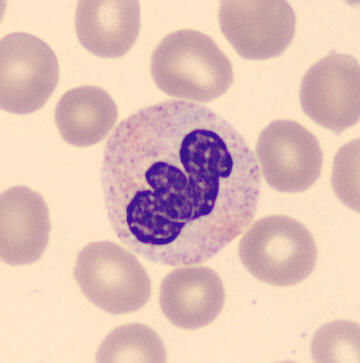Showing a polymorphonuclear neutrophil.

Preparation: Single-cell crop · peripheral blood smear.